Bone marrow smear · Pappenheim-stained: 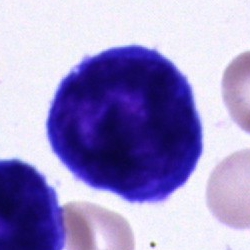 Morphological class — unidentifiable cell.